250 by 250 pixels · bone marrow smear
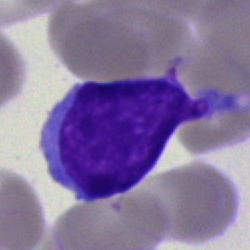

{"cell_type": "lymphocyte"}